Bone marrow smear: 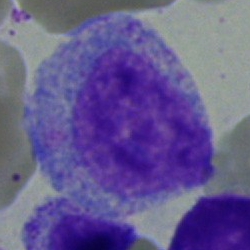

A myelocyte.